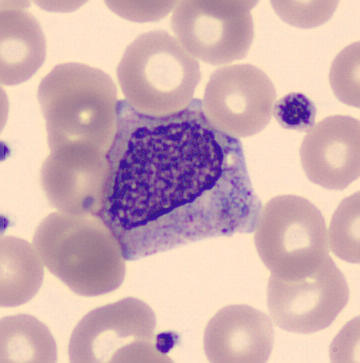
Cell = myelocyte. Image: Peripheral blood film. MGG stain.